Bone marrow aspirate smear: 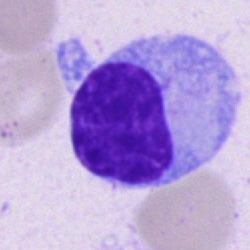

Classification: plasmacyte.